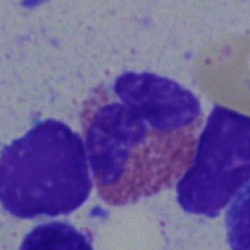Q: What cell is this?
A: It is an eosinophilic granulocyte.